Image size 250×250. Bone marrow smear:
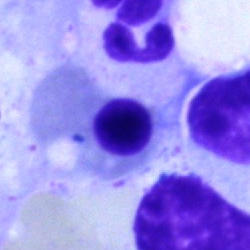
The morphological class is nucleated red cell.